Bone marrow smear:
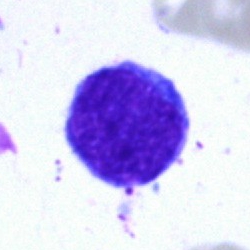Morphology → lymphocyte.